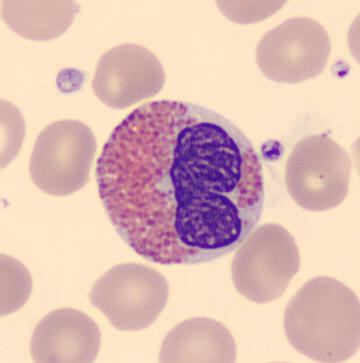
Single-cell crop; peripheral blood smear.
Impression — eosinophil.